Bone marrow smear: 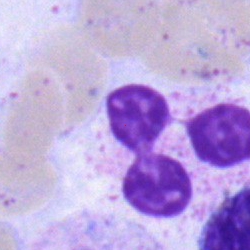Cell at the center identified as a polymorphonuclear neutrophil.